Bone marrow aspirate smear · brightfield microscopy, 40× oil immersion: 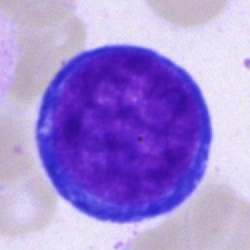
Cell at the center identified as a proerythroblast.